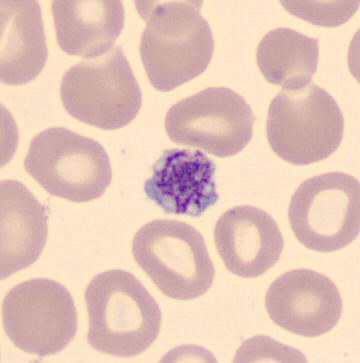
Impression → platelet. Acquisition: Peripheral blood film.